Cropped around one cell · bone marrow aspirate smear · image size 250×250
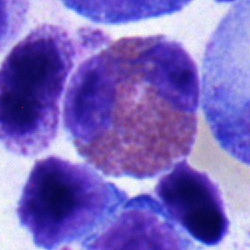

{"cell_type": "eosinophilic granulocyte"}